Bone marrow aspirate smear · single-cell crop — 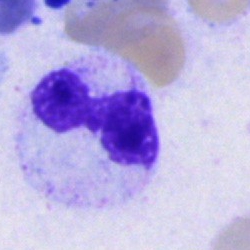 Cell at the center identified as a segmented neutrophil.